Bone marrow aspirate smear. 250×250. 40× oil immersion — 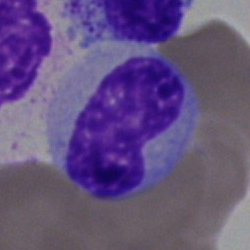This is a metamyelocyte.